Peripheral blood smear — 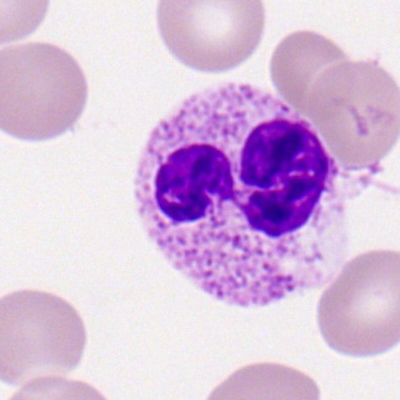Q: Which cell type is shown here?
A: Polymorphonuclear neutrophil.